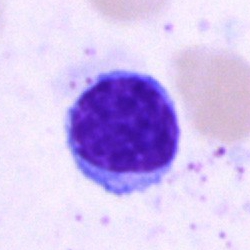
Morphology consistent with a lymphocyte.